Bone marrow smear:
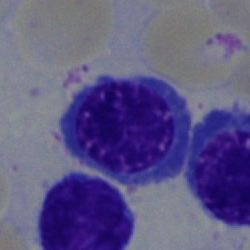Cell = erythroblast.